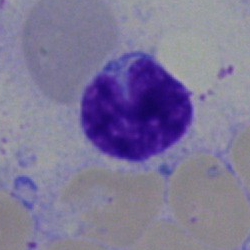
Showing a lymphocyte.